Bone marrow smear. Image size 250×250: 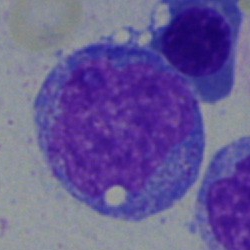

The morphological class is blast cell.